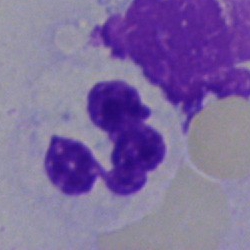 Q: What type of cell is this?
A: A neutrophil (segmented).